Bone marrow smear; 250×250 px; cell of interest centered in the field.
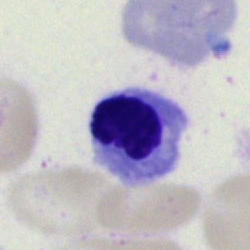 Cell type = normoblast.